Bone marrow aspirate smear — 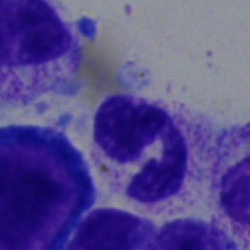
Impression — segmented neutrophil.